40× objective, oil immersion; bone marrow aspirate smear — 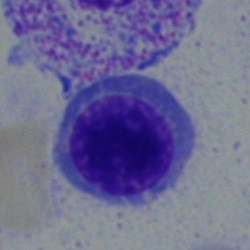 {"cell_type": "nucleated red blood cell", "lineage": "erythroid"}